250×250 px · May-Grünwald-Giemsa stain · bone marrow smear.
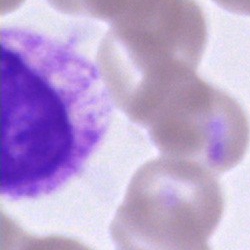
Showing an artifact.